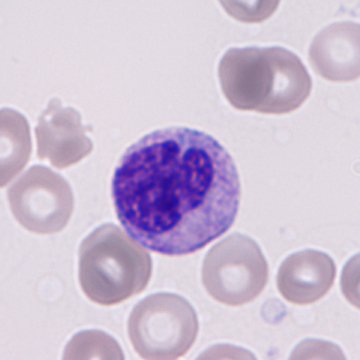

Specimen: peripheral blood film.
Morphological class: immature granulocyte.
Lineage: myeloid.